Bone marrow aspirate smear — 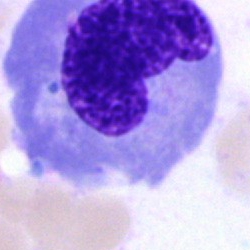

Morphology → normoblast.